Bone marrow aspirate smear — 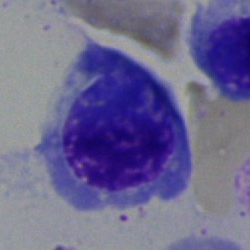

Normoblast.